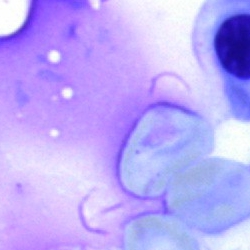
The morphological class is artefact.